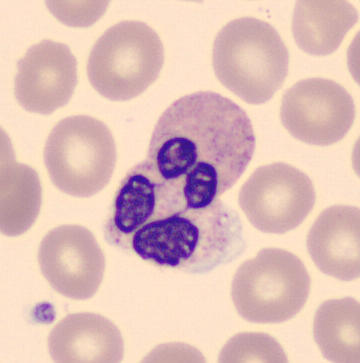

Image: Image size 360×363; peripheral blood smear.

Cell — segmented neutrophil.